Peripheral blood smear:
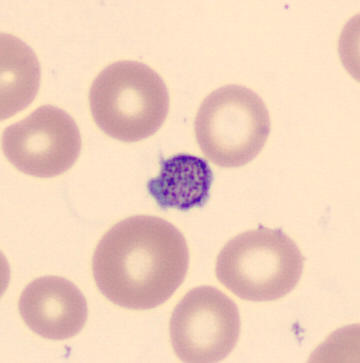
Q: What is shown here?
A: It is a platelet.